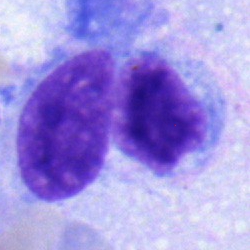 Bone marrow smear showing a lymphocyte.